Bone marrow aspirate smear; MGG-stained:
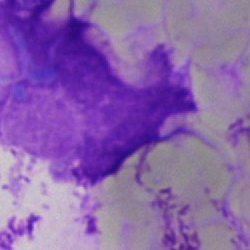 Showing an artefact.